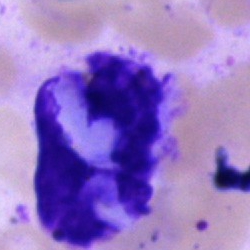

{"cell_type": "artifact"}